Bone marrow smear
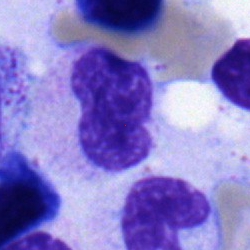
Cell type — neutrophil (band).